Bone marrow aspirate smear · 250×250 px.
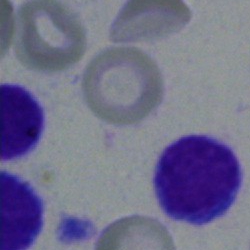
Cell type: lymphocyte.